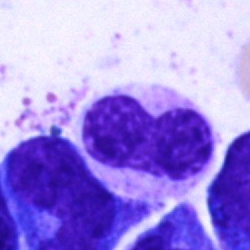 Specimen: bone marrow aspirate smear.
Cell: metamyelocyte.
Lineage: myeloid.